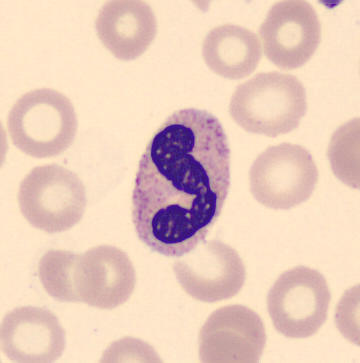

Image: Peripheral blood film · imaged on a CellaVision DM96 analyser.

Identified as a neutrophil (band).